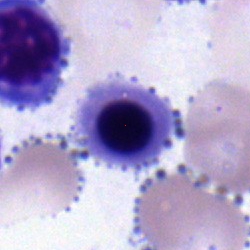 Classification — normoblast.